Bone marrow aspirate smear
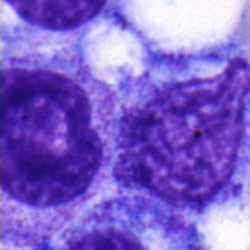

Morphological class: myelocyte.